Bone marrow aspirate smear:
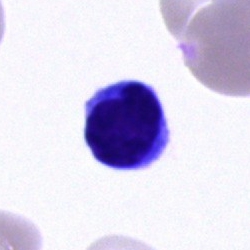

Showing a lymphocyte.